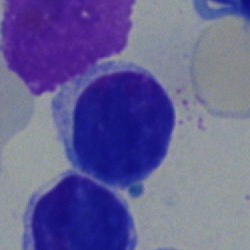
Specimen: bone marrow smear.
Cell: lymphocyte.